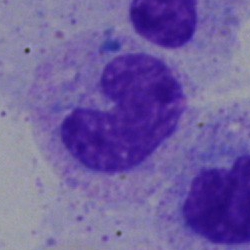
Impression → band neutrophil.